Bone marrow smear.
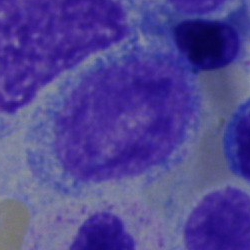Cell type = myelocyte.